May-Grünwald-Giemsa/Pappenheim stain · bone marrow smear: 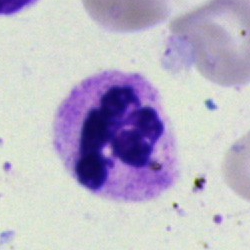Specimen: bone marrow aspirate smear.
Classification: segmented neutrophil.